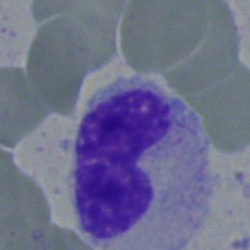

Classification = metamyelocyte.